Pappenheim-stained. Bone marrow aspirate smear — 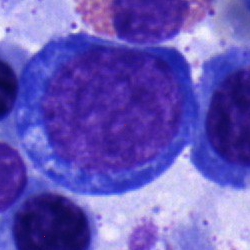Morphology — normoblast.